40× objective, oil immersion; bone marrow aspirate smear
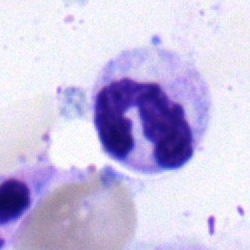

{"cell_type": "neutrophil (segmented)", "lineage": "myeloid"}